Bone marrow aspirate smear:
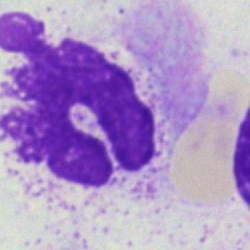

Morphological class — artefact.